Bone marrow aspirate smear; brightfield microscopy, 40× oil immersion; Pappenheim-stained
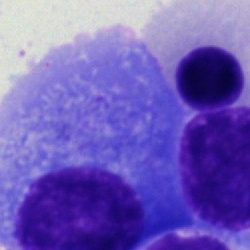

The cell shown is a plasmacyte.